Peripheral blood smear:
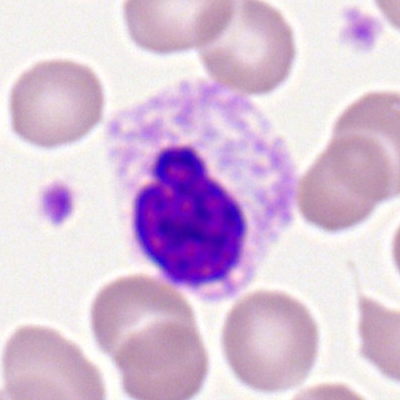
Specimen: peripheral blood smear.
Cell type: segmented neutrophil.
Lineage: myeloid.